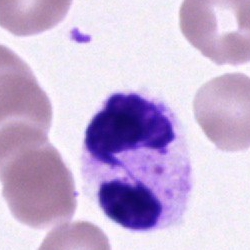 Cell at the center identified as a segmented neutrophil.